Bone marrow smear
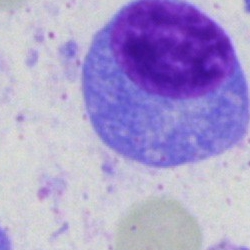Q: What cell is this?
A: A plasmacyte.